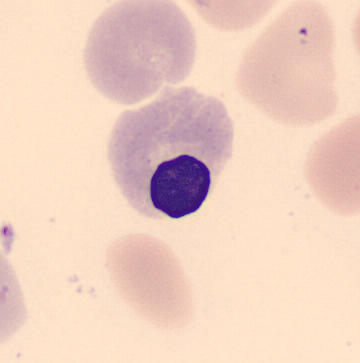

Peripheral blood film; CellaVision DM96 digital cell image; 360×363. A nucleated red blood cell.